40× oil immersion · 250×250 · bone marrow aspirate smear — 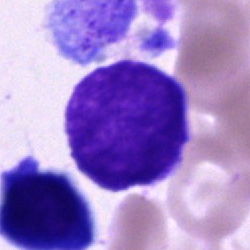Q: Which cell type is shown here?
A: Blast cell.